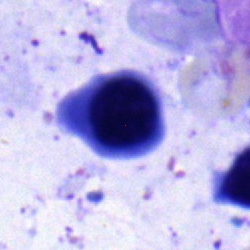 Showing a normoblast.